Cropped around one cell · bone marrow aspirate smear.
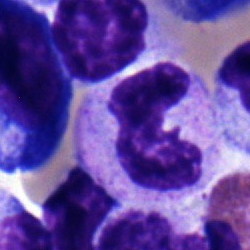Cell at the center identified as a band neutrophil.